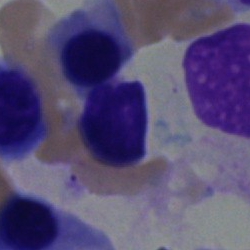
The cell shown is a lymphocyte.